Bone marrow aspirate smear: 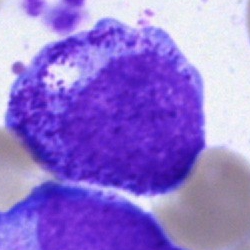
Cell type = promyelocyte.